Peripheral blood smear
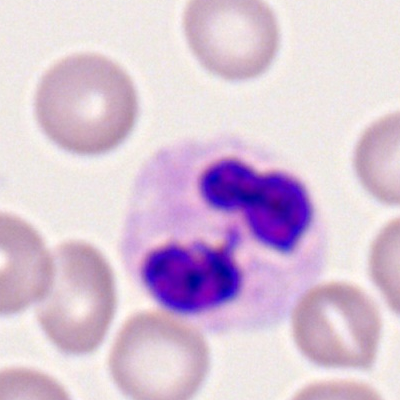 Showing a polymorphonuclear neutrophil.